May-Grünwald-Giemsa stain. Bone marrow smear:
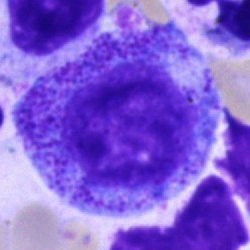
Q: Which cell type is shown here?
A: A promyelocyte.